Bone marrow aspirate smear: 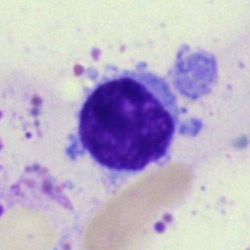
Cell type = lymphocyte.